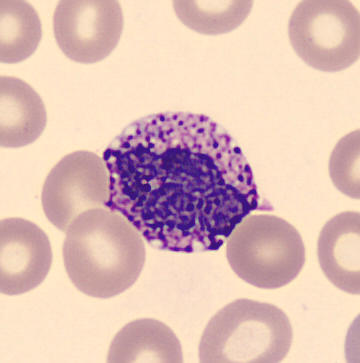
Image: CellaVision DM96 digital cell image · MGG-stained · peripheral blood smear.
This is a basophilic granulocyte.